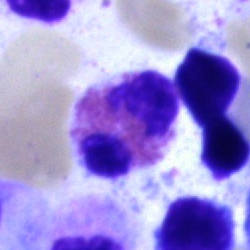Showing an eosinophilic granulocyte.